250×250; bone marrow aspirate smear; field centered on one cell
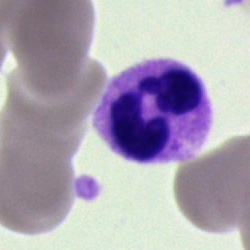 {"cell_type": "neutrophil (segmented)"}